Bone marrow smear:
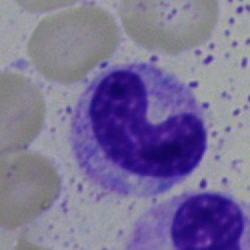

Specimen: bone marrow aspirate smear.
Morphological class: neutrophil (band).
Lineage: myeloid.